Bone marrow aspirate smear — 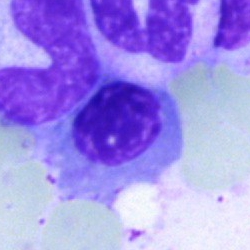

Morphological class = normoblast.